Bone marrow aspirate smear.
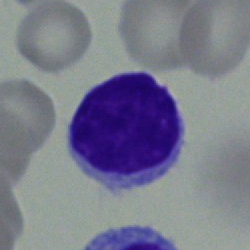

Q: Identify the cell.
A: A lymphocyte.